Bone marrow smear.
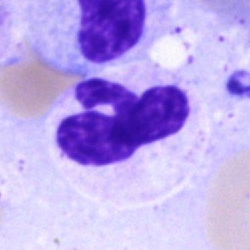Specimen: bone marrow aspirate smear.
Cell type: neutrophil (segmented).